250×250 px · bone marrow smear
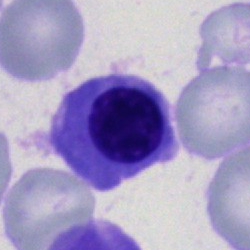 This is an erythroblast.